Bone marrow aspirate smear.
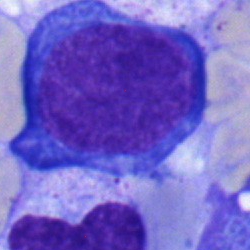{"cell_type": "pronormoblast"}